Bone marrow aspirate smear
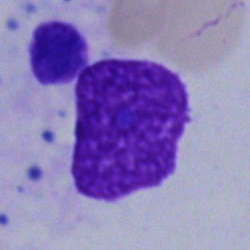
{"cell_type": "artefact"}